May-Grünwald-Giemsa stain · bone marrow aspirate smear — 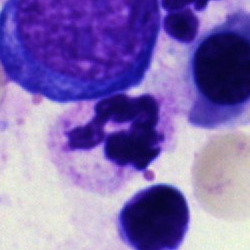

Morphological class = neutrophil (segmented).